Cell of interest centered in the field; bone marrow aspirate smear: 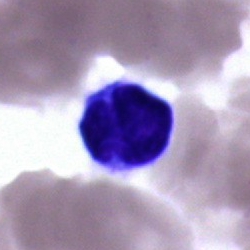 Morphological class: lymphocyte.